Cell of interest centered in the field; bone marrow smear; 250 by 250 pixels: 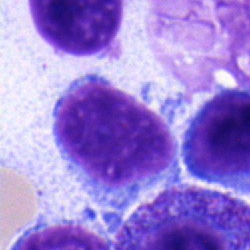
The cell shown is a lymphocyte.